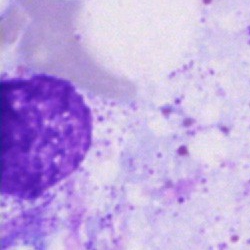

Morphological class: artifact.